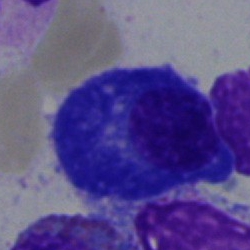

Q: Identify the cell.
A: This is a plasma cell.